Bone marrow smear:
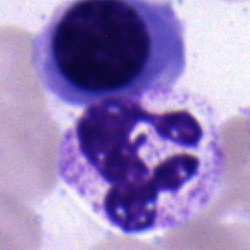
Cell: segmented neutrophil.